Bone marrow smear · single-cell crop · brightfield, 40× oil-immersion objective — 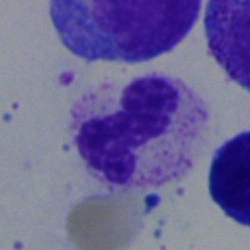 Morphology — neutrophil (segmented).